Single-cell crop · M8 digital microscope (Precipoint), 100× oil immersion · peripheral blood film
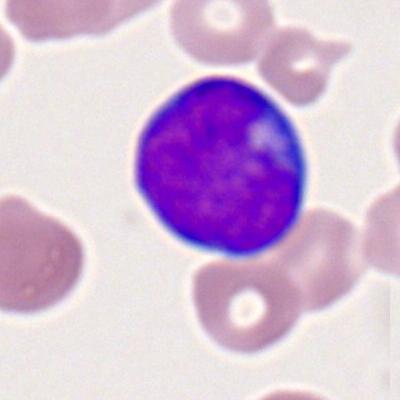

The morphological class is myeloblast.